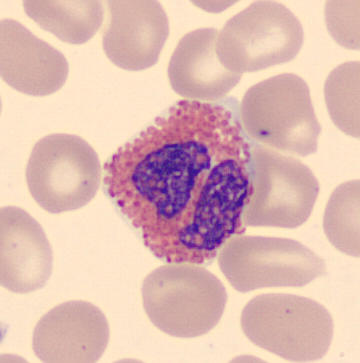 Acquisition: 360×363 px; peripheral blood film. Eosinophilic granulocyte.